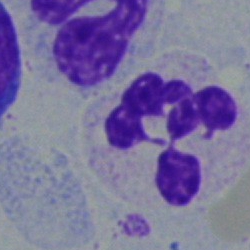Q: What cell is this?
A: This is a polymorphonuclear neutrophil.